40× oil immersion · image size 250×250 · bone marrow smear
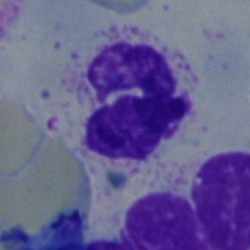Cell type: neutrophil (segmented).